Bone marrow smear.
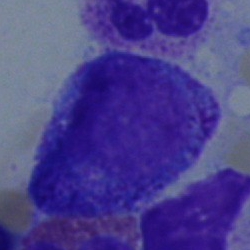Q: Identify the cell.
A: Promyelocyte.